Bone marrow aspirate smear · brightfield, 40× oil-immersion objective: 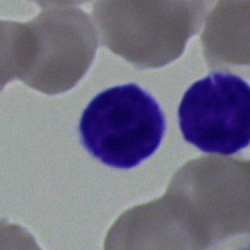

Q: What type of cell is this?
A: Lymphocyte.